Image size 250×250. Bone marrow aspirate smear.
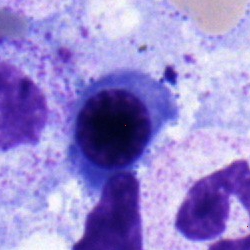{"cell_type": "erythroblast"}